Bone marrow smear; 250×250; cropped around one cell: 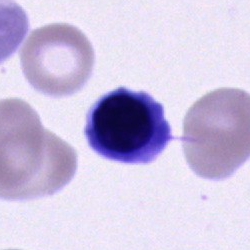Q: What is shown here?
A: Unidentifiable cell.